Peripheral blood smear.
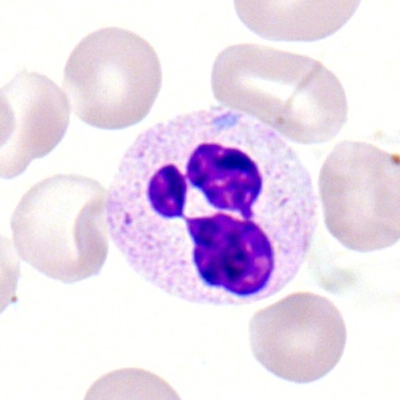
Cell: segmented neutrophil.